Cropped around one cell. Brightfield, 40× oil-immersion objective. Bone marrow aspirate smear
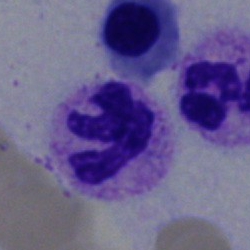 Cell at the center identified as a segmented neutrophil.